400×400 px. 100× oil immersion. Peripheral blood film
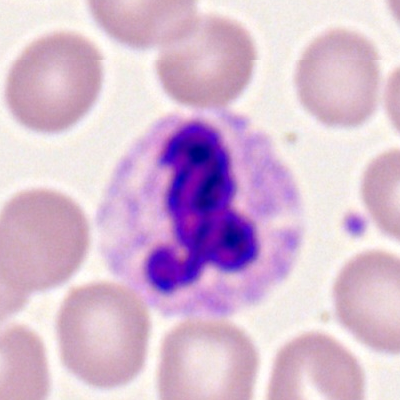Q: Identify the cell.
A: Segmented neutrophil.